May-Grünwald-Giemsa/Pappenheim stain · bone marrow aspirate smear · 40× oil immersion: 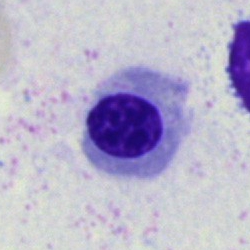
Specimen: bone marrow aspirate smear.
Cell type: nucleated red cell.
Lineage: erythroid.